Bone marrow smear. 40× objective, oil immersion
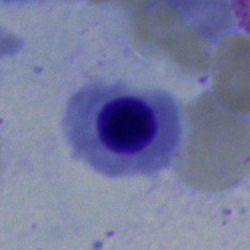
A nucleated red cell.